Peripheral blood smear.
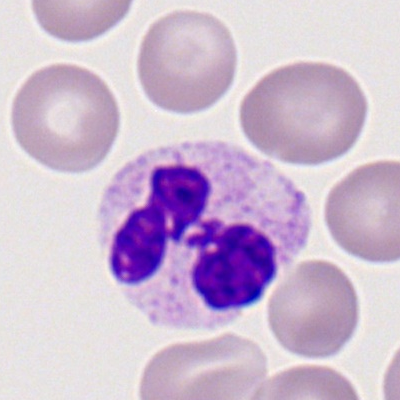
Polymorphonuclear neutrophil.